Bone marrow smear. Brightfield microscopy, 40× oil immersion
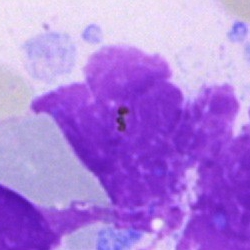This is an artefact.